Cropped around one cell · peripheral blood smear.
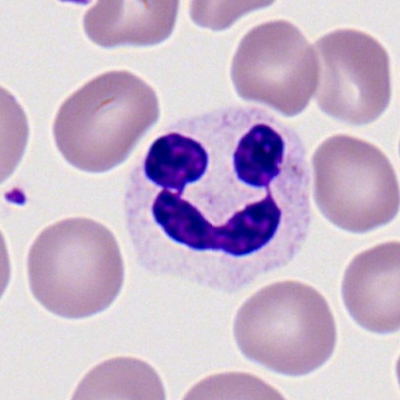 The morphological class is segmented neutrophil.